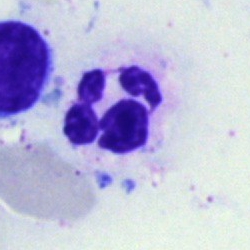 Specimen: bone marrow smear.
Cell: segmented neutrophil.